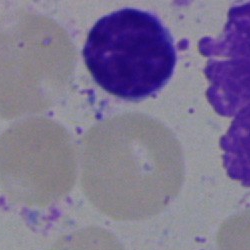 Q: Which cell type is shown here?
A: A lymphocyte.